Bone marrow aspirate smear — 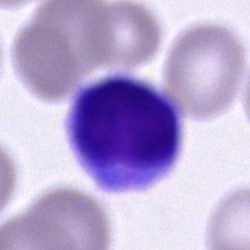Morphology consistent with an unidentifiable cell.